40× objective, oil immersion · bone marrow aspirate smear · May-Grünwald-Giemsa stain.
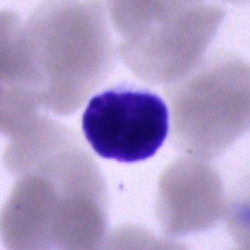

The classification is lymphocyte.